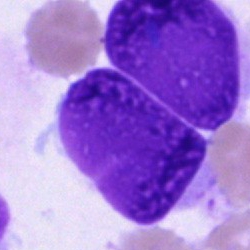
The cell type is artifact.